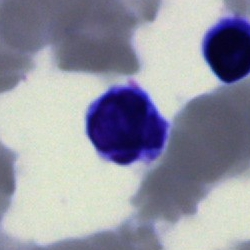 A lymphocyte.